Bone marrow smear.
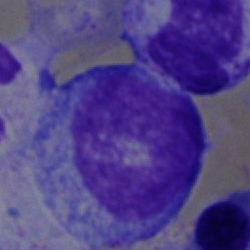 Specimen: bone marrow smear.
Cell type: blast cell.